Brightfield microscopy, 40× oil immersion. Bone marrow aspirate smear — 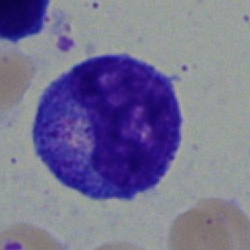 Cell at the center identified as a myelocyte.